Bone marrow smear · cropped around one cell.
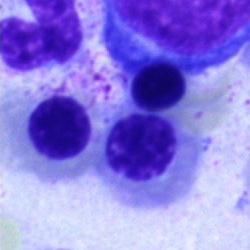
Classification: erythroblast.